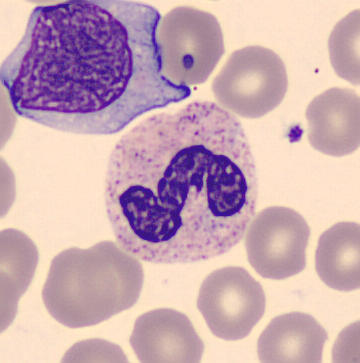 Cell: neutrophil (segmented).

Image: May-Grünwald-Giemsa-stained. Cropped around one cell. Peripheral blood smear.